250×250. Pappenheim-stained. Bone marrow aspirate smear: 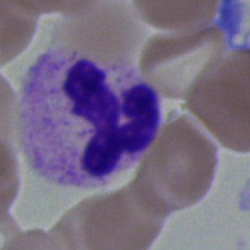
Cell = neutrophil (segmented).